Bone marrow aspirate smear
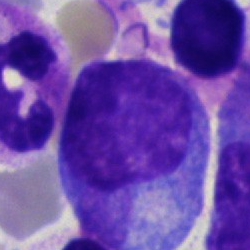

Q: Identify the cell.
A: A progranulocyte.